Bone marrow smear.
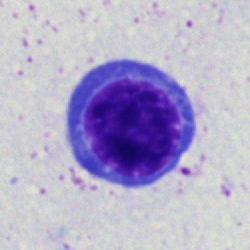 Impression → normoblast.